Bone marrow smear: 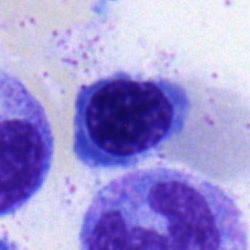 Morphology consistent with a nucleated red blood cell.